Field centered on one cell; 250×250 px; bone marrow aspirate smear: 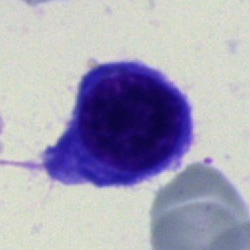

Showing a nucleated red cell.